Bone marrow smear — 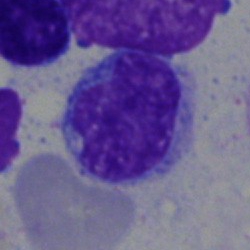Q: Identify the cell.
A: Lymphocyte.